Bone marrow smear
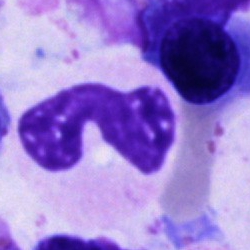Q: What type of cell is this?
A: It is a polymorphonuclear neutrophil.